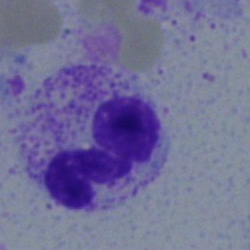
The cell shown is a neutrophil (segmented).